40× oil immersion; bone marrow aspirate smear:
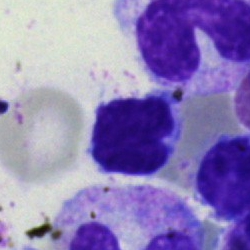
Showing a lymphocyte.